250 by 250 pixels. Bone marrow smear: 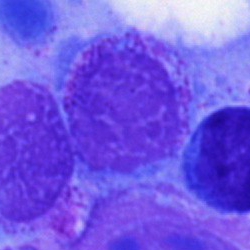

Cell — artifact.